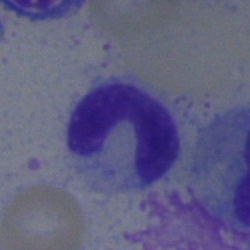 Bone marrow aspirate smear, cell at the center — polymorphonuclear neutrophil.